Bone marrow aspirate smear.
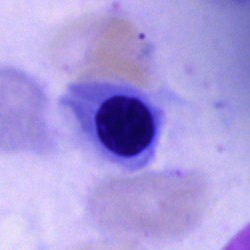

This is a nucleated red blood cell.